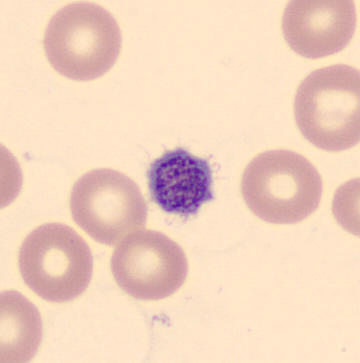
Classification = thrombocyte. MGG-stained · 360 by 363 pixels · peripheral blood smear.